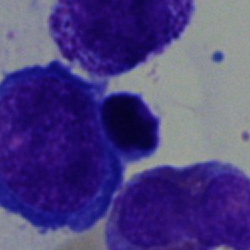 Morphology — pronormoblast.